Bone marrow smear: 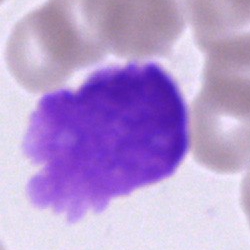 Morphology — artefact.